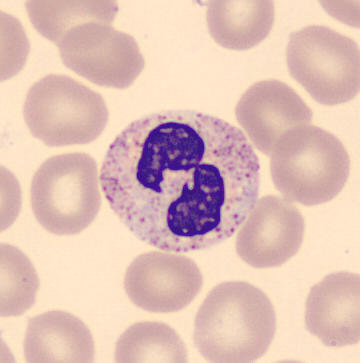Specimen: peripheral blood smear.
Morphological class: segmented neutrophil.
Lineage: myeloid.